MGG-stained; bone marrow smear.
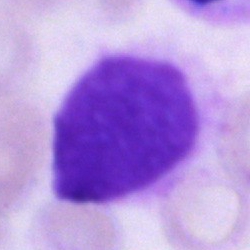 The cell shown is an artefact.